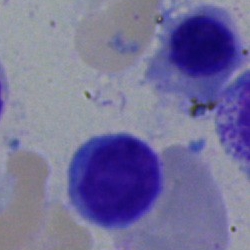

Morphology consistent with a lymphocyte.